Bone marrow aspirate smear
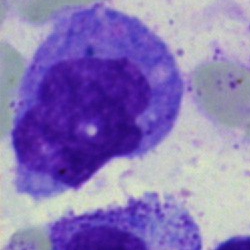Specimen: bone marrow smear.
Cell type: monocyte.
Lineage: myeloid.